Bone marrow aspirate smear — 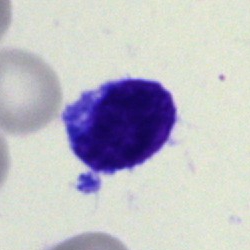 Q: What is the morphological classification of this cell?
A: A blast.